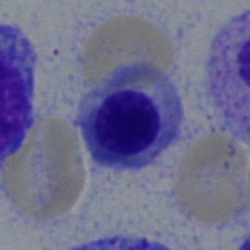
A normoblast on a bone marrow smear.